Bone marrow aspirate smear:
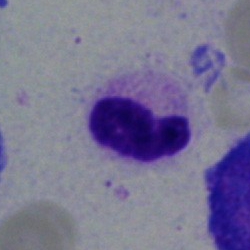 Specimen: bone marrow smear.
Classification: polymorphonuclear neutrophil.
Lineage: myeloid.